250×250 px; bone marrow smear; cropped around one cell — 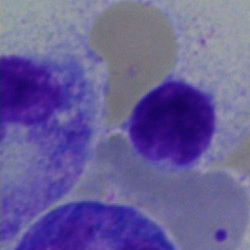
The cell is lymphocyte.